Bone marrow aspirate smear:
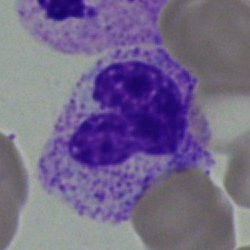 Q: Which cell type is shown here?
A: A polymorphonuclear neutrophil.